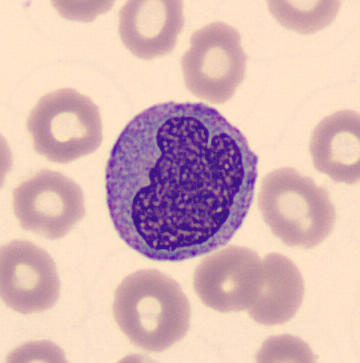

Single-cell crop from a peripheral blood smear: monocyte.